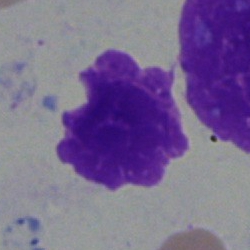
Bone marrow smear showing an artifact.